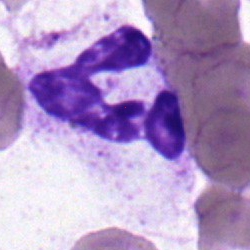
Q: What cell is this?
A: Neutrophil (segmented).